May-Grünwald-Giemsa stain · single-cell crop · bone marrow aspirate smear
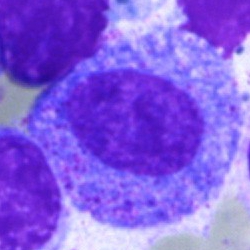 Morphology consistent with a promyelocyte.